Bone marrow smear · single-cell crop.
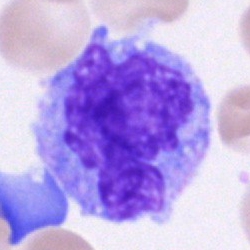
Q: What cell is this?
A: Monocyte.